250 by 250 pixels · brightfield, 40× oil-immersion objective · bone marrow smear: 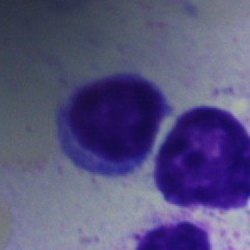 An artefact.